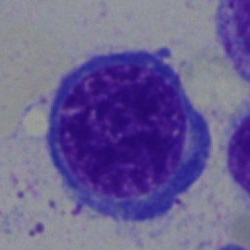Cell type — normoblast.